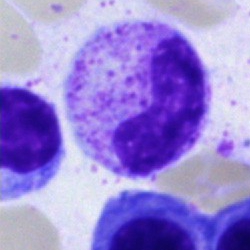
Classification: polymorphonuclear neutrophil.